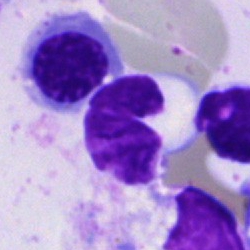 Single-cell crop from a bone marrow smear: nucleated red blood cell.